Brightfield microscopy, 40× oil immersion · bone marrow aspirate smear:
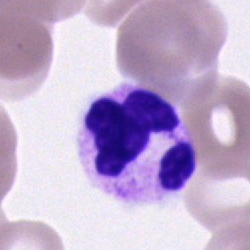Neutrophil (segmented).